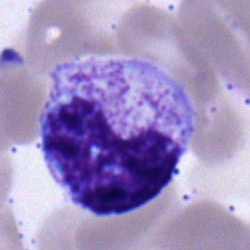
Specimen: bone marrow aspirate smear.
Morphological class: metamyelocyte.
Lineage: myeloid.